Single-cell crop; bone marrow smear; 40× objective, oil immersion: 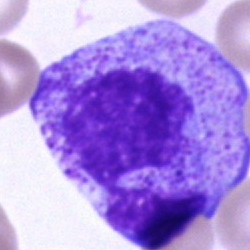 {"cell_type": "promyelocyte", "lineage": "myeloid"}